Image size 400×400 · peripheral blood film.
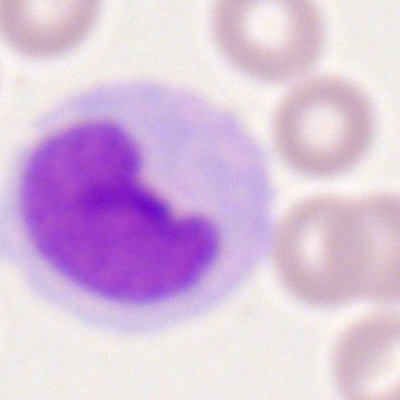
The cell shown is a monocyte.